Bone marrow smear: 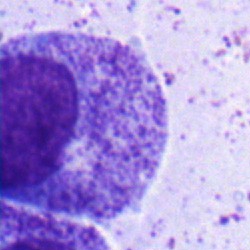

Progranulocyte.